Bone marrow aspirate smear.
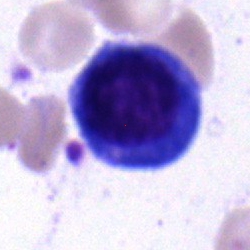
The classification is nucleated red cell.